Bone marrow smear
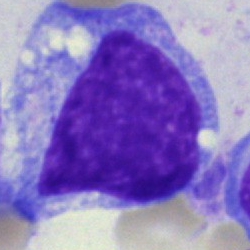

Morphological class = blast.